Bone marrow smear — 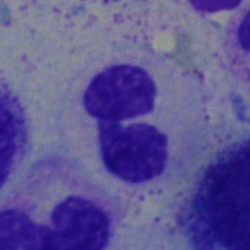

Neutrophil (segmented).